Bone marrow aspirate smear; 250×250 px:
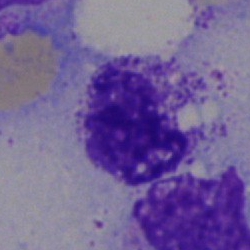Cell type: segmented neutrophil.